Bone marrow aspirate smear.
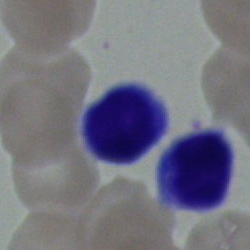
Specimen: bone marrow smear.
Cell type: lymphocyte.